Bone marrow smear.
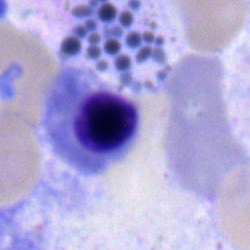Classification: nucleated red blood cell.